Bone marrow aspirate smear. May-Grünwald-Giemsa/Pappenheim stain: 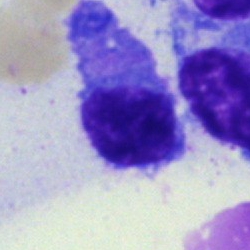 Specimen: bone marrow aspirate smear.
Cell: plasma cell.